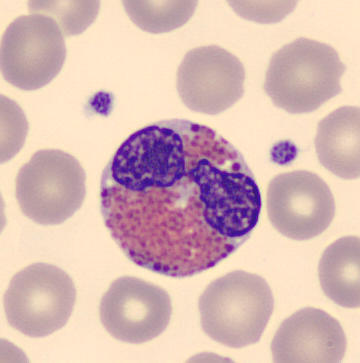
Cell = eosinophil.